Bone marrow aspirate smear.
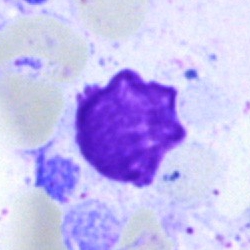 This is an artifact.